Bone marrow aspirate smear
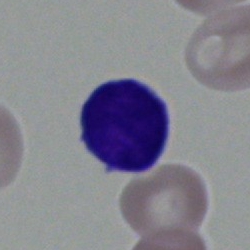

Specimen: bone marrow smear.
Morphological class: lymphocyte.
Lineage: lymphoid.